Bone marrow aspirate smear; 250×250 px; brightfield, 40× oil-immersion objective
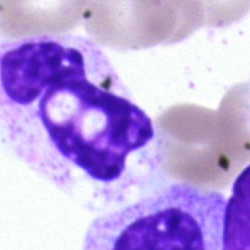Impression → polymorphonuclear neutrophil.